May-Grünwald-Giemsa/Pappenheim stain. Bone marrow aspirate smear
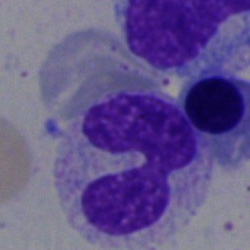Q: Which cell type is shown here?
A: A band-form neutrophil.